Bone marrow aspirate smear · May-Grünwald-Giemsa stain: 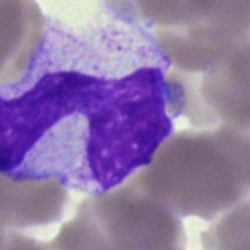 Artifact.